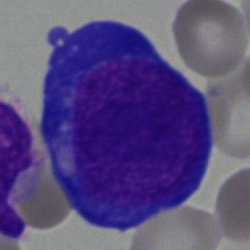Q: What is shown here?
A: A proerythroblast.